Bone marrow aspirate smear:
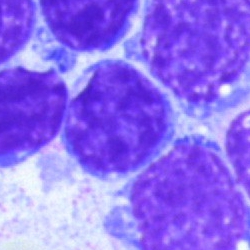 {"cell_type": "lymphocyte", "lineage": "lymphoid"}